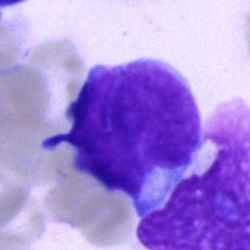
A blast cell on a bone marrow smear.